May-Grünwald-Giemsa/Pappenheim stain. Bone marrow smear: 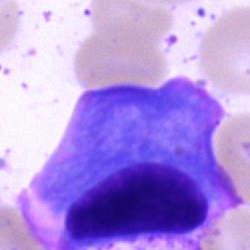{"cell_type": "plasma cell", "lineage": "lymphoid"}